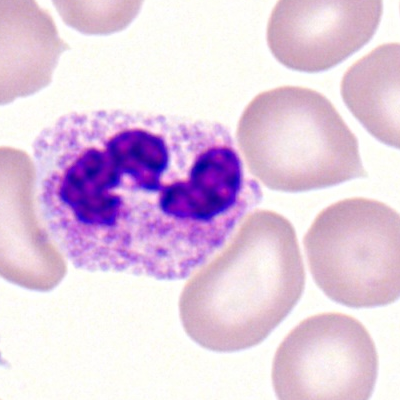Morphological class — neutrophil (segmented).